Bone marrow smear — 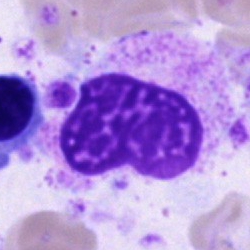
The cell shown is an artefact.